Bone marrow aspirate smear. 40× oil immersion:
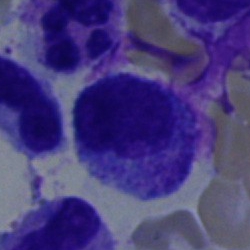Q: What type of cell is this?
A: This is a myelocyte.